Peripheral blood smear.
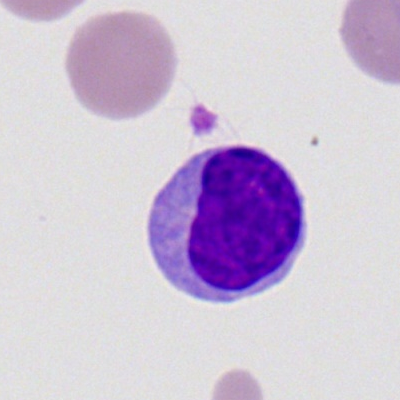

A lymphocyte.